Bone marrow aspirate smear.
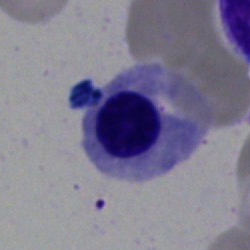

Impression → nucleated red cell.